Bone marrow aspirate smear.
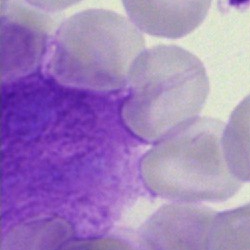
Classification = artefact.